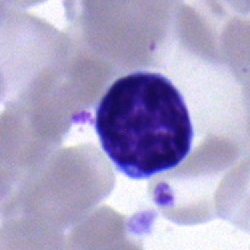

Single-cell crop from a bone marrow smear: lymphocyte.